Bone marrow smear · brightfield, 40× oil-immersion objective: 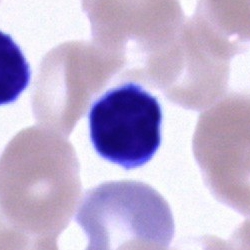A lymphocyte.